Bone marrow aspirate smear · cropped around one cell · 40× objective, oil immersion.
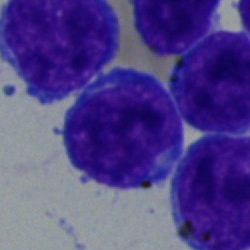Morphology → blast.